Peripheral blood film: 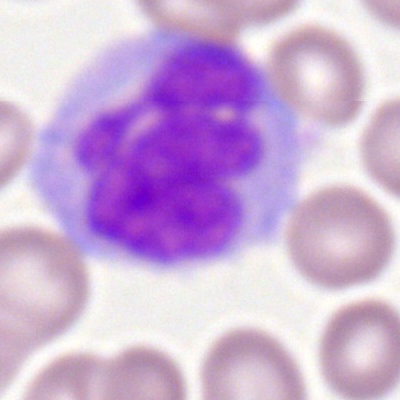

Morphology — monocyte.